Peripheral blood smear — 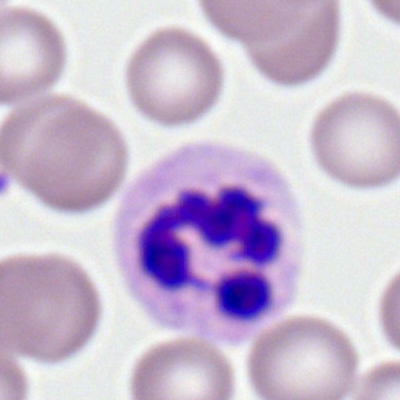A segmented neutrophil.